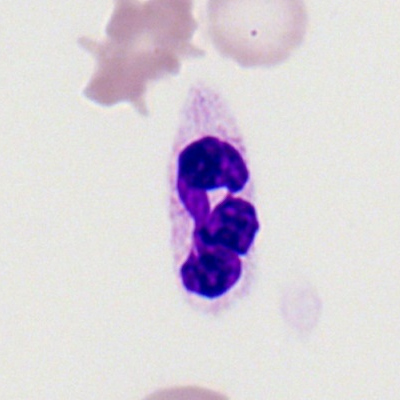
Q: What type of cell is this?
A: A segmented neutrophil.